Bone marrow aspirate smear. May-Grünwald-Giemsa stain — 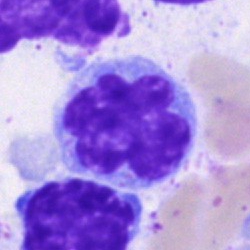 Morphological class = lymphocyte.